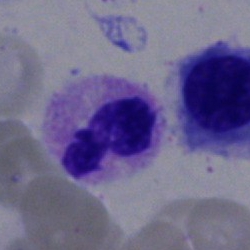 A polymorphonuclear neutrophil.